Bone marrow aspirate smear: 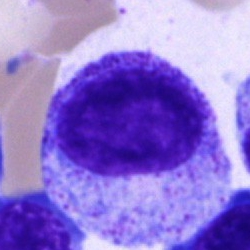 The cell is promyelocyte.